Bone marrow smear.
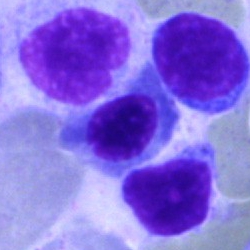 {"cell_type": "nucleated red cell", "lineage": "erythroid"}